Bone marrow smear: 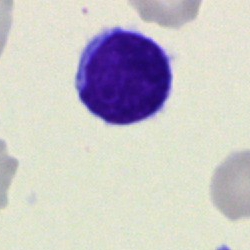 {"cell_type": "lymphocyte"}